Bone marrow smear — 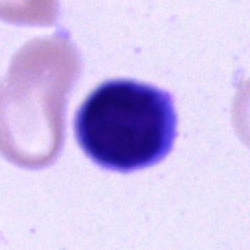
Cell at the center identified as a lymphocyte.